May-Grünwald-Giemsa/Pappenheim stain. Bone marrow aspirate smear
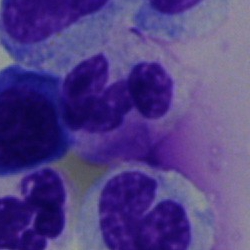Classification — segmented neutrophil.